Single-cell crop · bone marrow aspirate smear: 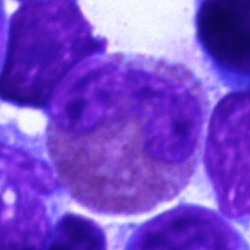

This is an eosinophilic granulocyte.